Bone marrow aspirate smear: 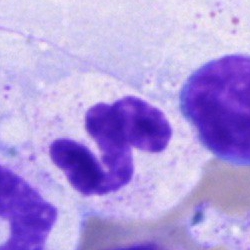

Q: Which cell type is shown here?
A: Segmented neutrophil.